Bone marrow aspirate smear; Pappenheim-stained; single-cell crop: 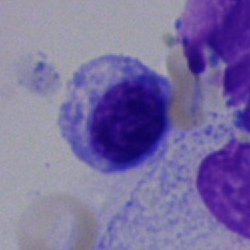 Cell type = nucleated red blood cell.